Bone marrow aspirate smear — 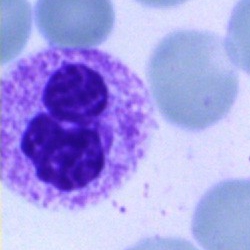Cell type — polymorphonuclear neutrophil.